Bone marrow aspirate smear: 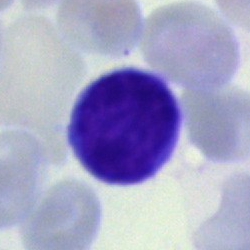
Lymphocyte.